Bone marrow aspirate smear; brightfield microscopy, 40× oil immersion; image size 250×250
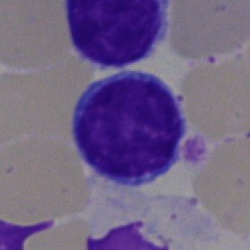

Impression — lymphocyte.